Bone marrow aspirate smear: 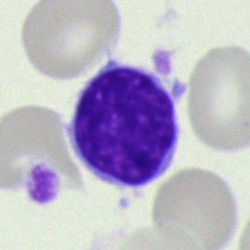
Q: What is shown here?
A: Lymphocyte.